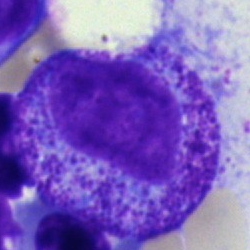Cell — metamyelocyte.